Bone marrow smear. 250 by 250 pixels.
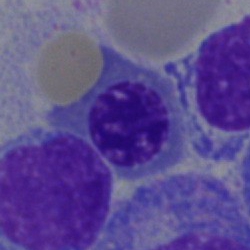
Showing a nucleated red blood cell.